Single-cell crop · bone marrow smear
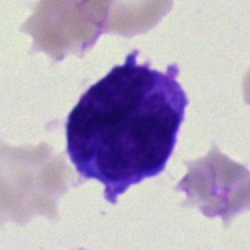
Morphology consistent with a blast.